Bone marrow aspirate smear:
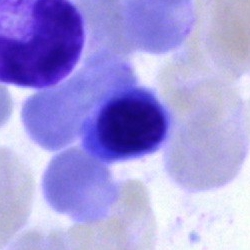
The cell shown is an erythroblast.